Bone marrow aspirate smear: 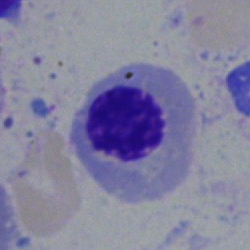 This is an erythroblast.